Bone marrow aspirate smear · brightfield microscopy, 40× oil immersion
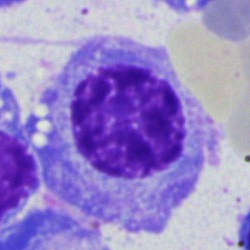

Specimen: bone marrow aspirate smear.
Morphological class: plasmacyte.
Lineage: lymphoid.